Bone marrow smear: 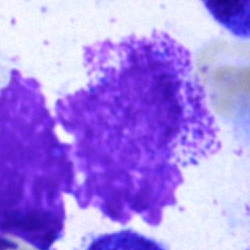
Impression — artifact.